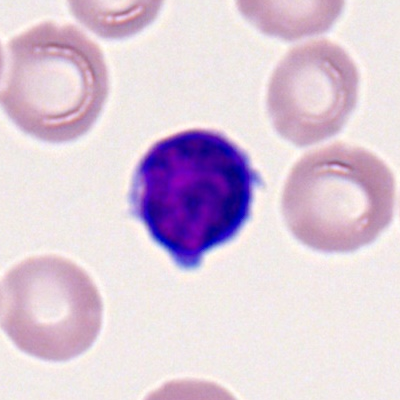Classification — typical lymphocyte.